Bone marrow aspirate smear
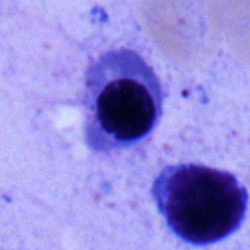 The cell is nucleated red blood cell.